Bone marrow aspirate smear.
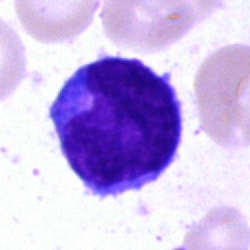Morphology — blast.